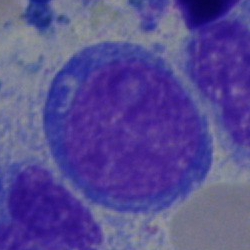

Cell type — blast cell.